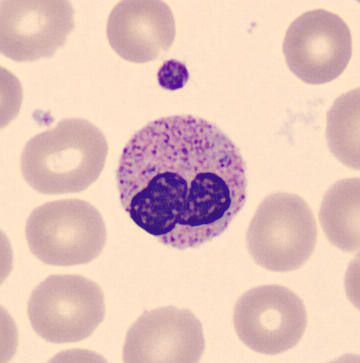 Preparation: Peripheral blood smear.

Cell at the center identified as a band-form neutrophil.